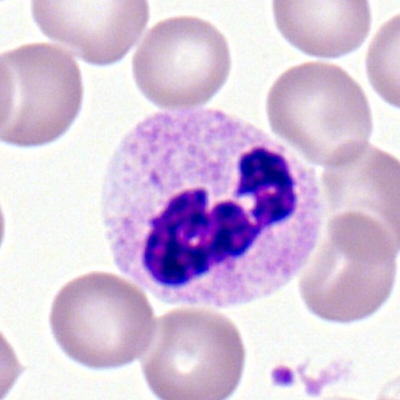

Single-cell crop from a peripheral blood smear: polymorphonuclear neutrophil.